Bone marrow smear. Brightfield microscopy, 40× oil immersion: 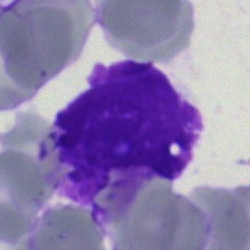
The cell shown is an artefact.